Romanowsky stain. Peripheral blood film. 400×400 px
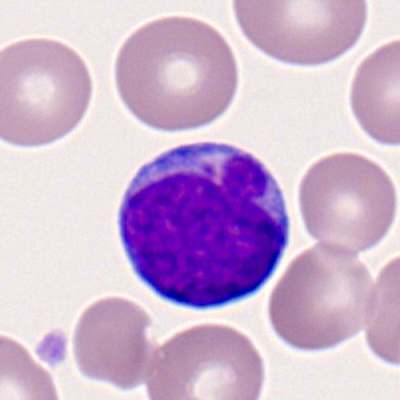 Showing a myeloblast.